Bone marrow smear. 40× objective, oil immersion:
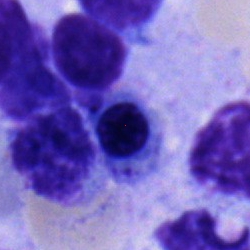Specimen: bone marrow smear.
Morphological class: erythroblast.